Bone marrow aspirate smear: 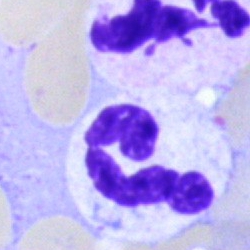Showing a segmented neutrophil.